Bone marrow aspirate smear · image size 250×250
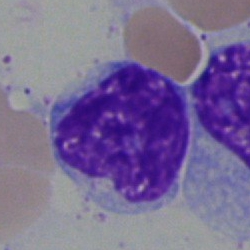
Q: What type of cell is this?
A: This is a lymphocyte.